40× objective, oil immersion; 250×250 px; bone marrow aspirate smear: 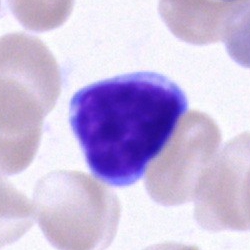
Cell — lymphocyte.